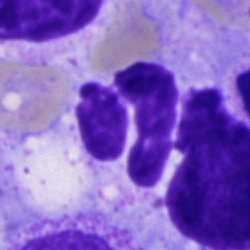

Q: What is the morphological classification of this cell?
A: It is a neutrophil (segmented).